40× objective, oil immersion; bone marrow aspirate smear — 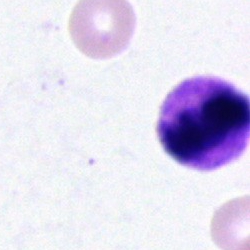

Cell at the center identified as a segmented neutrophil.